Bone marrow aspirate smear: 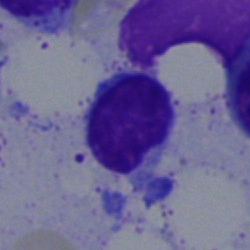 Q: What is the morphological classification of this cell?
A: This is a lymphocyte.